Bone marrow smear.
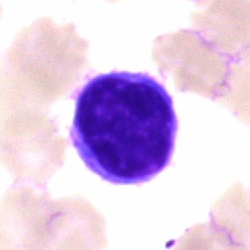
Morphological class: lymphocyte.